Bone marrow smear
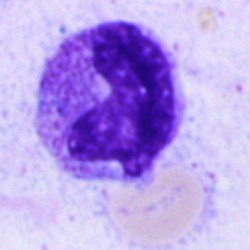
Stab cell.